Brightfield microscopy, 40× oil immersion. Field centered on one cell. Bone marrow smear — 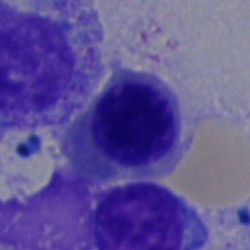 Impression — erythroblast.